40× oil immersion; bone marrow aspirate smear — 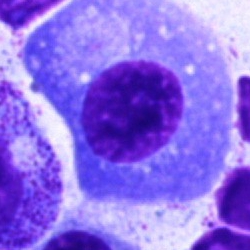

Cell = plasmacyte.